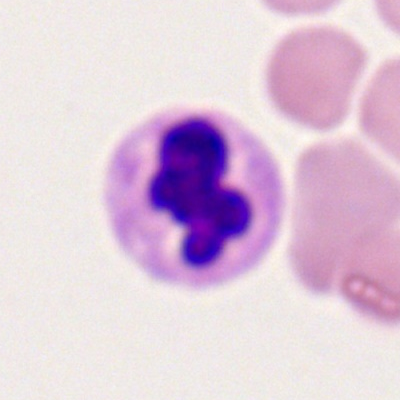This is a polymorphonuclear neutrophil.